Bone marrow smear — 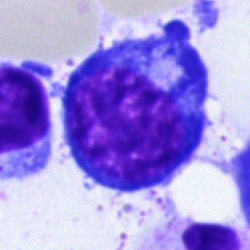

Cell: nucleated red blood cell.